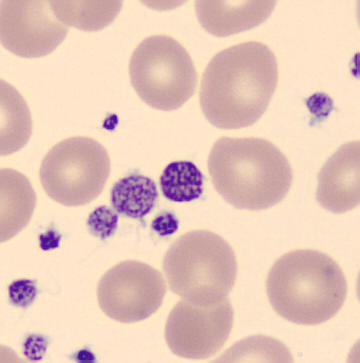 Preparation: May-Grünwald-Giemsa-stained; peripheral blood film. Classification — thrombocyte.